40× objective, oil immersion · MGG-stained · bone marrow aspirate smear:
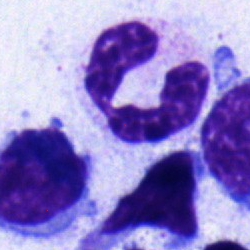
Showing a polymorphonuclear neutrophil.